Bone marrow aspirate smear
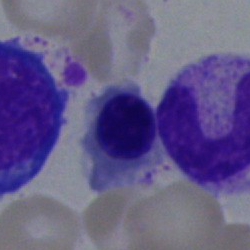
Q: What is shown here?
A: A nucleated red cell.